Peripheral blood film — 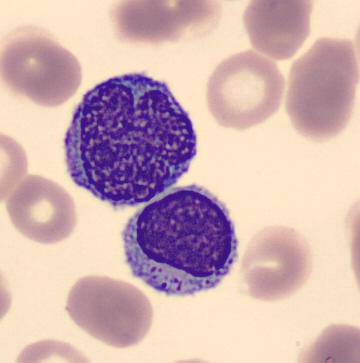

The cell shown is a lymphocyte.